Bone marrow smear:
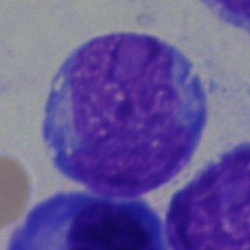 Morphological class = blast.